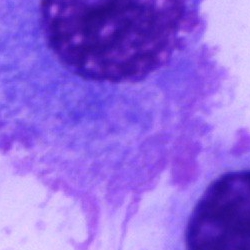
A plasmacyte.